Bone marrow smear.
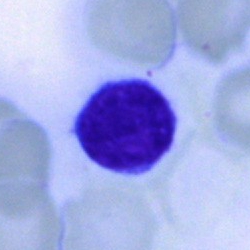 Q: What is the morphological classification of this cell?
A: This is a lymphocyte.